Bone marrow aspirate smear:
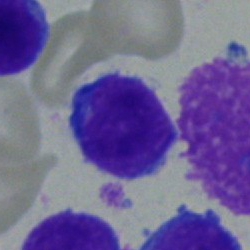
Blast cell.